Bone marrow aspirate smear — 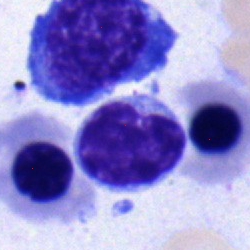

Specimen: bone marrow aspirate smear.
Cell type: lymphocyte.